Image size 400×400; peripheral blood smear — 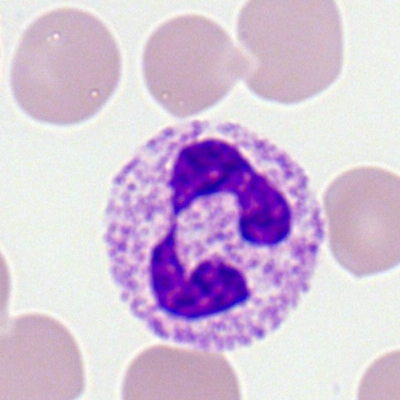Morphology — neutrophil (segmented).